Bone marrow aspirate smear: 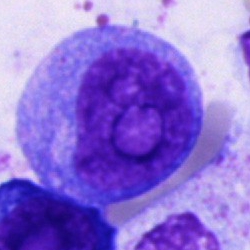Classification = promyelocyte.